Bone marrow aspirate smear · 40× oil immersion:
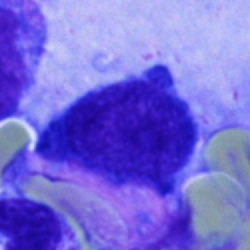
Q: What cell is this?
A: Blast.